Peripheral blood film
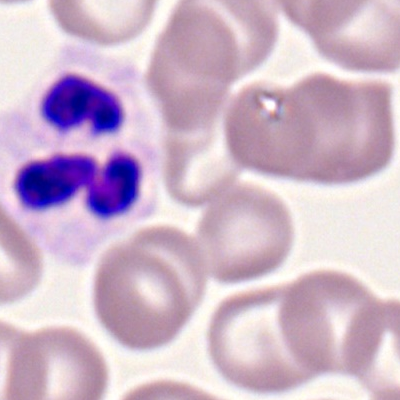 Q: What is the morphological classification of this cell?
A: This is a neutrophil (segmented).